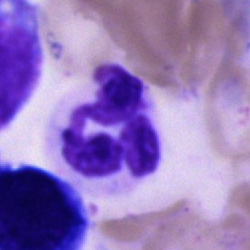Q: Which cell type is shown here?
A: Neutrophil (segmented).